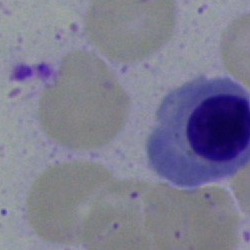
Specimen: bone marrow aspirate smear.
Cell type: nucleated red cell.
Lineage: erythroid.